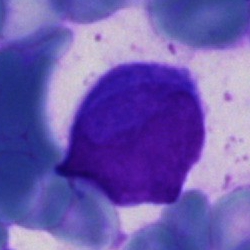 Blast.